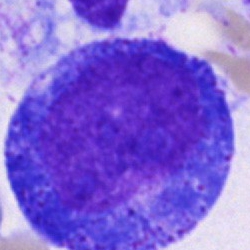

This is a promyelocyte.